Bone marrow aspirate smear: 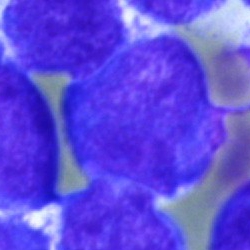 Showing a blast.